Peripheral blood film
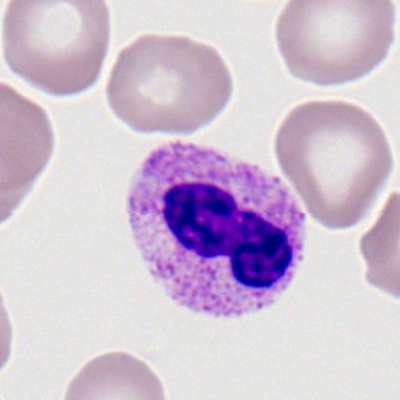
A neutrophil (segmented).